Bone marrow aspirate smear: 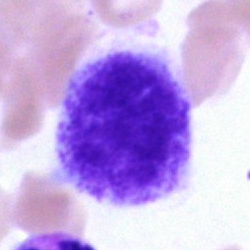
Impression — artifact.